Bone marrow smear. Cell of interest centered in the field
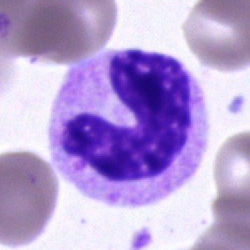Classification: stab cell.